Pappenheim-stained; 40× oil immersion; bone marrow aspirate smear:
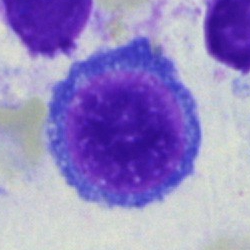
{"cell_type": "nucleated red cell", "lineage": "erythroid"}